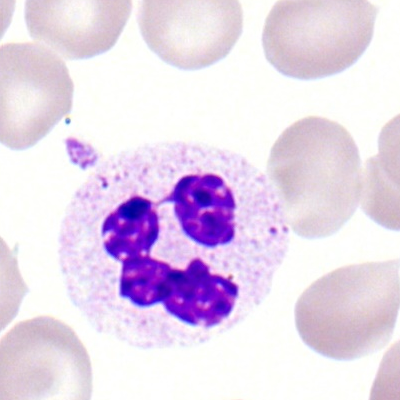

Q: What is shown here?
A: This is a neutrophil (segmented).